Bone marrow aspirate smear:
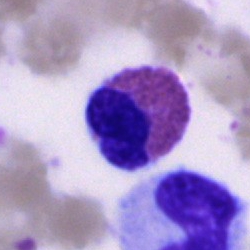The cell shown is an eosinophil.